Bone marrow aspirate smear · 40× oil immersion · MGG-stained
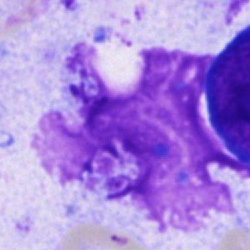
Morphology consistent with an artifact.